Bone marrow smear — 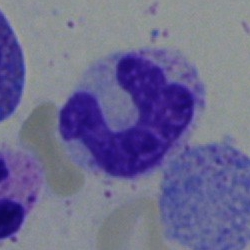

Band neutrophil.